Bone marrow aspirate smear: 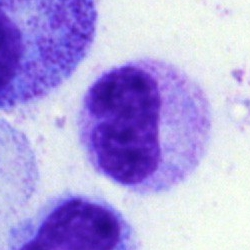Morphology consistent with a stab cell.